Bone marrow aspirate smear — 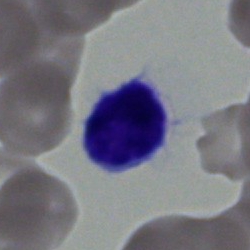

Cell type = lymphocyte.